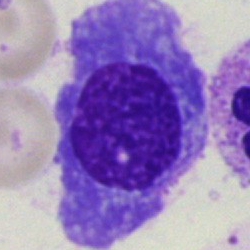Q: Identify the cell.
A: Plasmacyte.